Brightfield microscopy, 40× oil immersion · bone marrow smear: 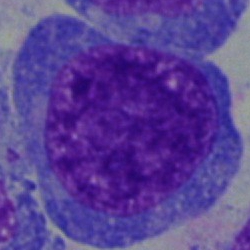
Morphology → blast cell.